Bone marrow aspirate smear
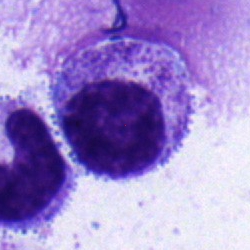 Cell at the center identified as a myelocyte.